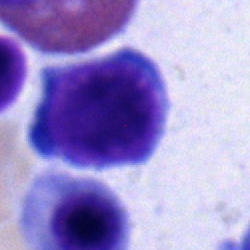Q: Identify the cell.
A: This is an erythroblast.